Image size 250×250. Bone marrow aspirate smear — 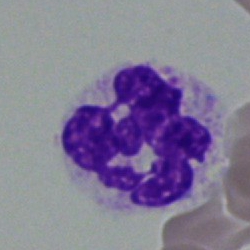 Q: What is the morphological classification of this cell?
A: It is a neutrophil (segmented).